Romanowsky-type stain · single-cell crop · peripheral blood film — 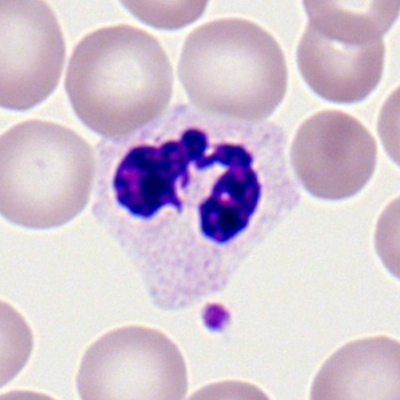 {"cell_type": "neutrophil (segmented)"}